Single-cell crop · bone marrow aspirate smear · 250×250: 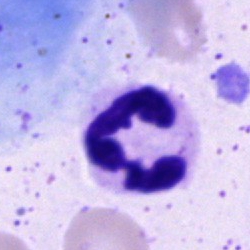 Q: What type of cell is this?
A: It is a segmented neutrophil.